Bone marrow aspirate smear — 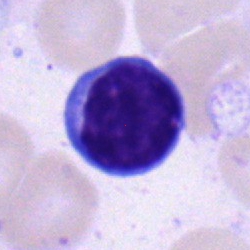

Impression — lymphocyte.